Peripheral blood film · 100× objective, oil immersion — 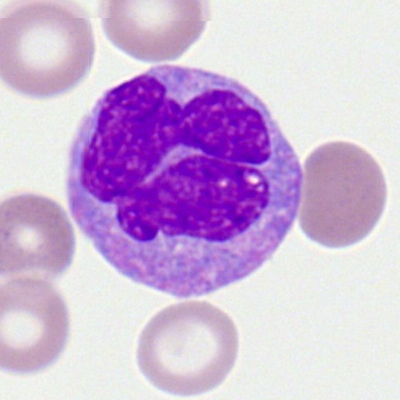 {"cell_type": "monocyte"}